Cell of interest centered in the field. 250×250 px. Bone marrow aspirate smear
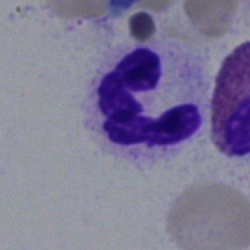The cell is segmented neutrophil.